Pappenheim-stained. Bone marrow smear — 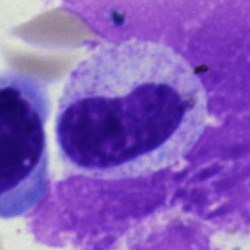 Q: What is the morphological classification of this cell?
A: A neutrophil (band).